Brightfield, 40× oil-immersion objective. Bone marrow smear.
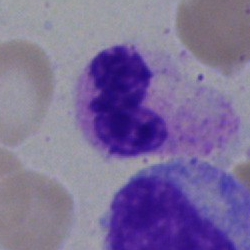Classification: segmented neutrophil.